Bone marrow aspirate smear
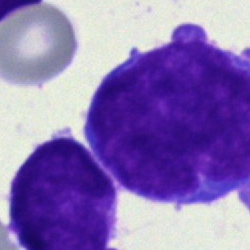The cell shown is a blast.